Bone marrow aspirate smear: 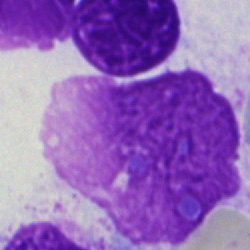Q: What is shown here?
A: This is an artifact.